Bone marrow aspirate smear: 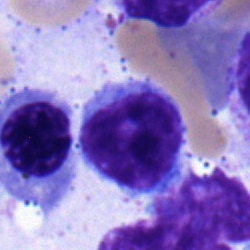Q: What type of cell is this?
A: Lymphocyte.